40× objective, oil immersion. 250×250. Bone marrow aspirate smear
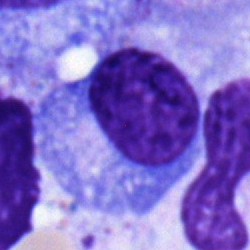
Classification = plasma cell.